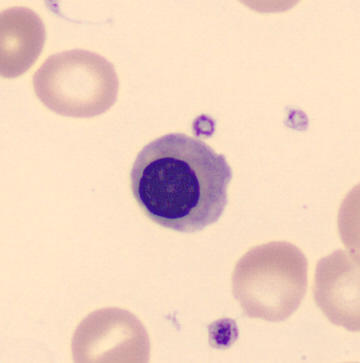 Impression — erythroblast. Peripheral blood smear.